Bone marrow aspirate smear:
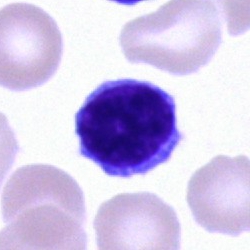
Morphology consistent with a lymphocyte.